Peripheral blood film — 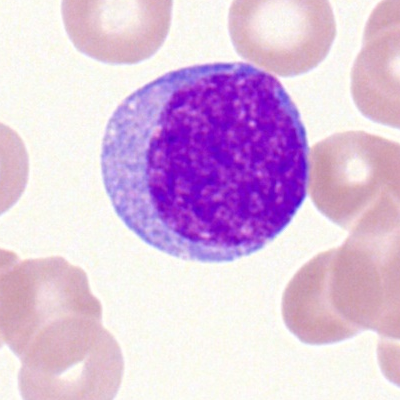 Specimen: peripheral blood smear.
Cell type: myeloblast.
Lineage: myeloid.